Peripheral blood film. Cell of interest centered in the field:
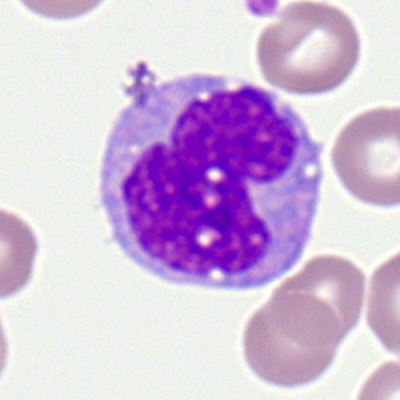Specimen: peripheral blood film.
Morphological class: monocyte.
Lineage: myeloid.